Bone marrow smear.
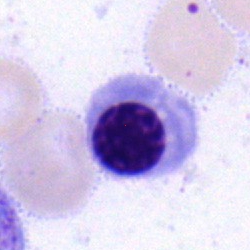
Impression → nucleated red blood cell.